Bone marrow smear:
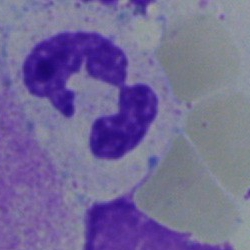 Specimen: bone marrow smear.
Cell type: polymorphonuclear neutrophil.